250×250; bone marrow smear: 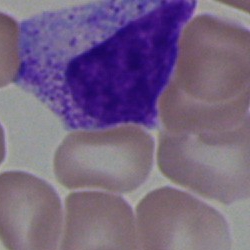 Q: What is shown here?
A: It is a myelocyte.